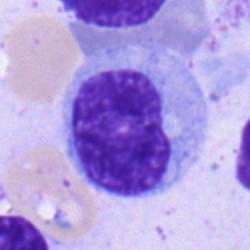
Impression → myelocyte.